Peripheral blood smear — 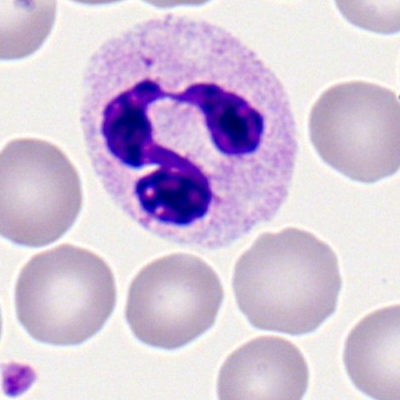
Segmented neutrophil.